Bone marrow aspirate smear — 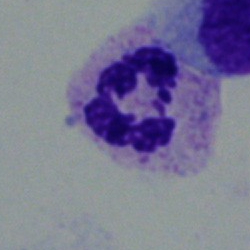

Morphological class: polymorphonuclear neutrophil.